Bone marrow aspirate smear — 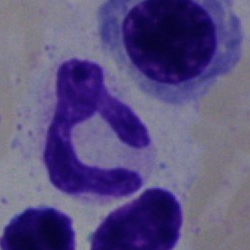Impression — eosinophil.